Bone marrow aspirate smear.
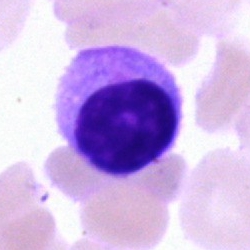
Q: What is the morphological classification of this cell?
A: It is a myelocyte.